Bone marrow smear:
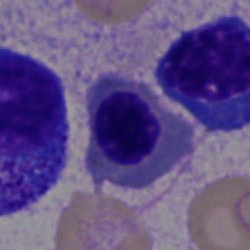
Q: What type of cell is this?
A: It is a nucleated red cell.